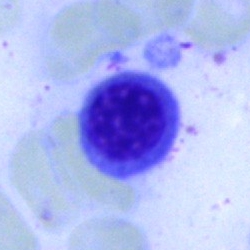This is a nucleated red cell.